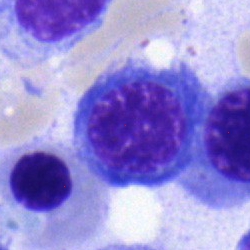Nucleated red cell.